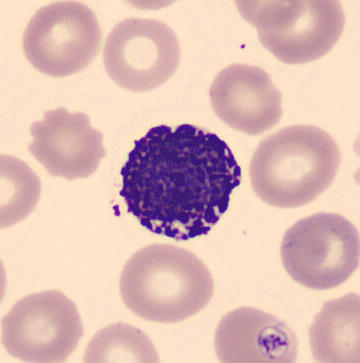

Identified as a basophilic granulocyte.